Field centered on one cell. Bone marrow aspirate smear. 250×250 px
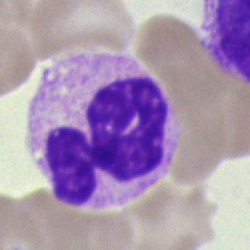
The cell shown is a polymorphonuclear neutrophil.